Bone marrow aspirate smear. Single-cell crop — 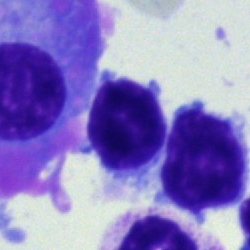

Morphology consistent with a lymphocyte.